Field centered on one cell · bone marrow smear
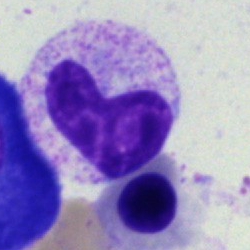
Morphological class: band-form neutrophil.